Brightfield microscopy, 40× oil immersion; bone marrow smear; MGG-stained
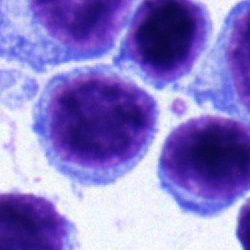
Cell type = lymphocyte.